Peripheral blood smear
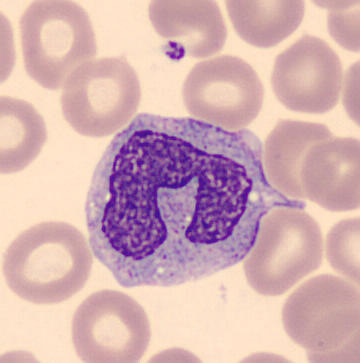Morphological class — monocyte.